MGG-stained. Bone marrow smear:
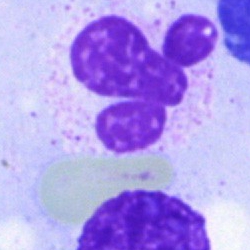 Q: What type of cell is this?
A: This is a neutrophil (segmented).